Bone marrow smear; 40× objective, oil immersion.
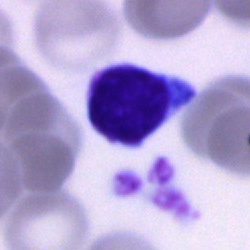Morphology consistent with a lymphocyte.